Bone marrow smear.
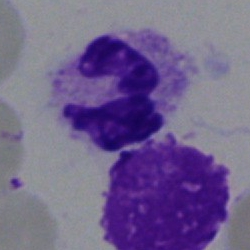The morphological class is neutrophil (segmented).